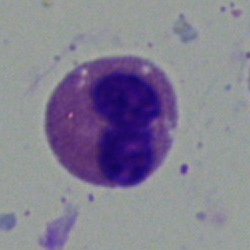 This is an eosinophil.